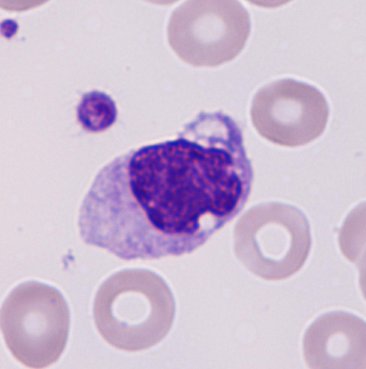Identified as a monocyte. Preparation: Peripheral blood film · cropped around one cell.